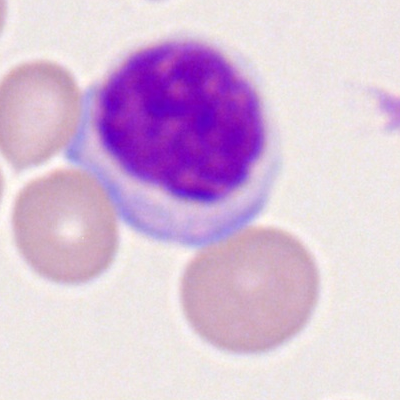

Morphology → typical lymphocyte.